Field centered on one cell. Bone marrow aspirate smear.
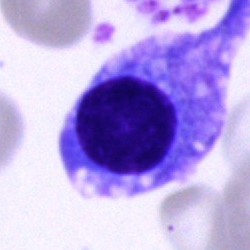

Q: Identify the cell.
A: A plasma cell.